Image size 250×250; bone marrow aspirate smear.
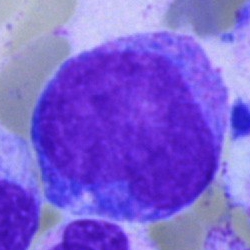 {"cell_type": "blast"}